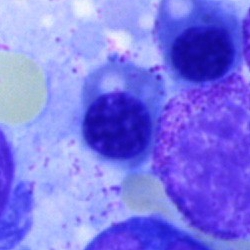

Morphology — erythroblast.